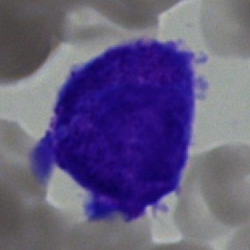

Bone marrow smear showing a blast cell.